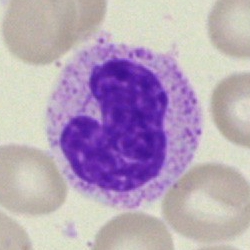
Q: What type of cell is this?
A: A polymorphonuclear neutrophil.